Bone marrow smear:
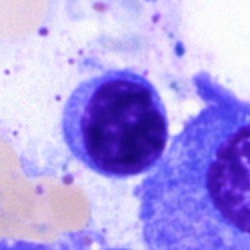A lymphocyte.